Bone marrow smear · 250×250 px:
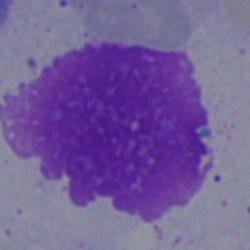This is an artefact.